Bone marrow aspirate smear: 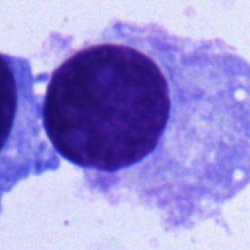

A plasmacyte.